250×250 px · field centered on one cell · bone marrow aspirate smear — 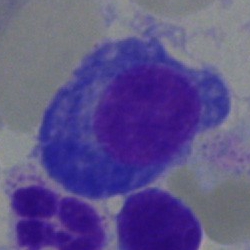

A plasmacyte.